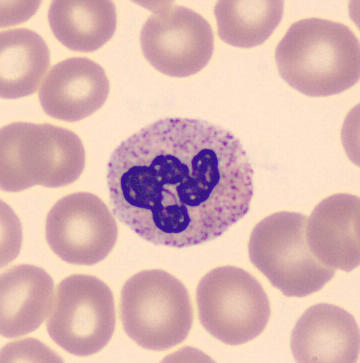 Q: What is the morphological classification of this cell?
A: It is a polymorphonuclear neutrophil.